250 by 250 pixels · brightfield, 40× oil-immersion objective · bone marrow aspirate smear:
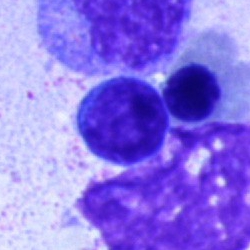 Showing a lymphocyte.